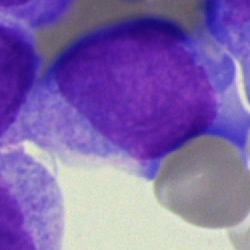

Bone marrow smear showing a blast.